May-Grünwald-Giemsa stain. Bone marrow aspirate smear:
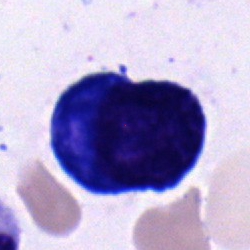Cell at the center identified as a progranulocyte.